Image size 250×250 · bone marrow aspirate smear · cell of interest centered in the field — 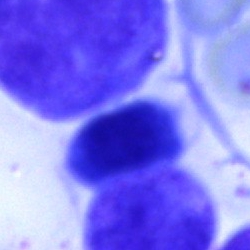
This is an unidentifiable cell.